Bone marrow aspirate smear: 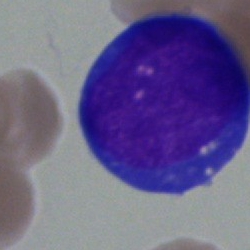Morphological class — blast.